Bone marrow smear; 40× objective, oil immersion; cropped around one cell — 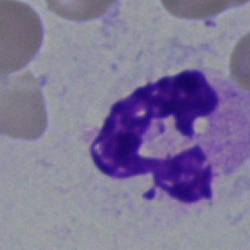Cell type: polymorphonuclear neutrophil.